Bone marrow smear
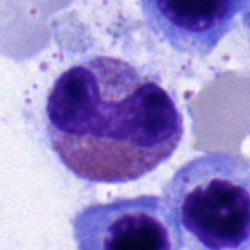 Morphological class — eosinophilic granulocyte.